Bone marrow aspirate smear; brightfield microscopy, 40× oil immersion
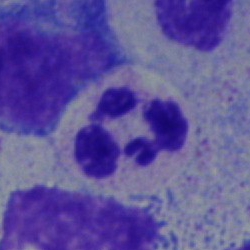
The cell is segmented neutrophil.